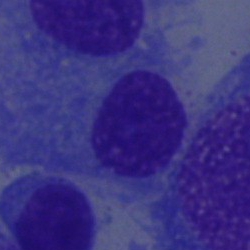
Cell — plasma cell.